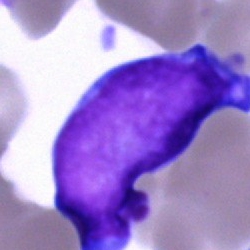

Classification: blast cell.